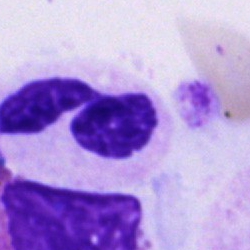This is a segmented neutrophil.